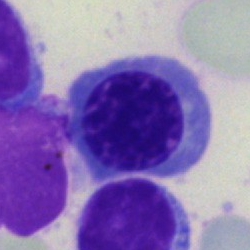
Erythroblast.